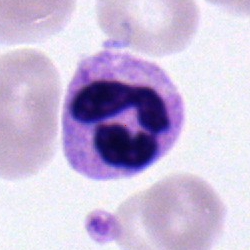 The morphological class is polymorphonuclear neutrophil.